Bone marrow aspirate smear — 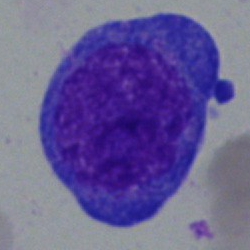 This is a blast.